Bone marrow smear; 250×250 px; May-Grünwald-Giemsa/Pappenheim stain — 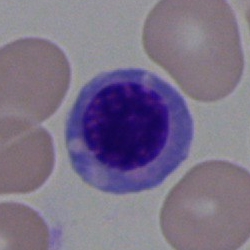
Specimen: bone marrow aspirate smear.
Classification: normoblast.